Bone marrow aspirate smear:
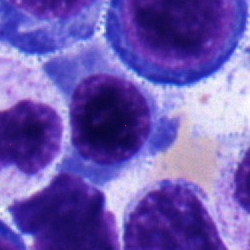
Cell: erythroblast.